Peripheral blood film · Romanowsky-stained: 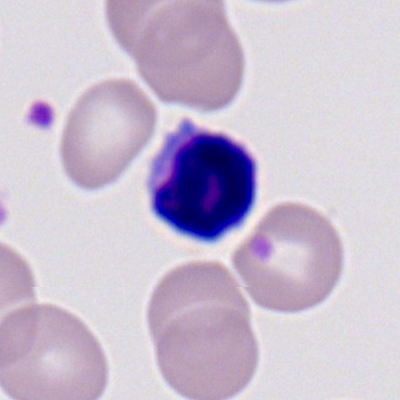
Impression → typical lymphocyte.